Bone marrow smear:
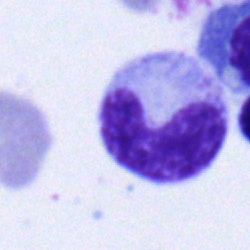 Q: What type of cell is this?
A: It is a stab cell.